Bone marrow aspirate smear: 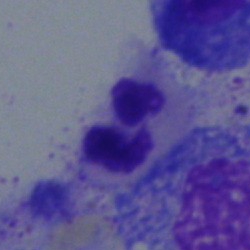 Cell type: polymorphonuclear neutrophil.